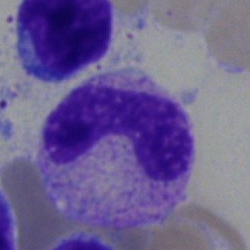
Specimen: bone marrow aspirate smear.
Cell type: band-form neutrophil.
Lineage: myeloid.